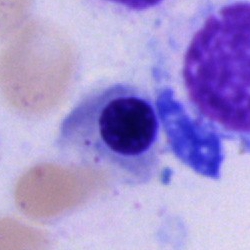

Specimen: bone marrow aspirate smear.
Cell: normoblast.
Lineage: erythroid.